Bone marrow smear. Single-cell crop:
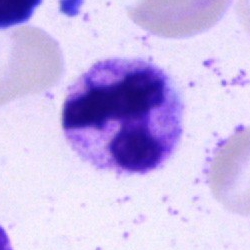 The morphological class is neutrophil (segmented).